Bone marrow smear; image size 250×250: 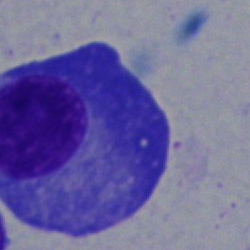Classification: plasmacyte.